Bone marrow aspirate smear:
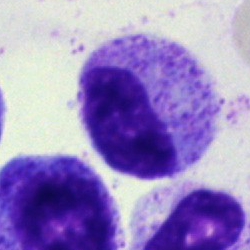A band neutrophil.